MGG-stained. Bone marrow smear:
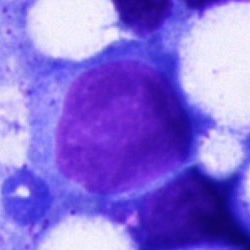 Morphology → blast.